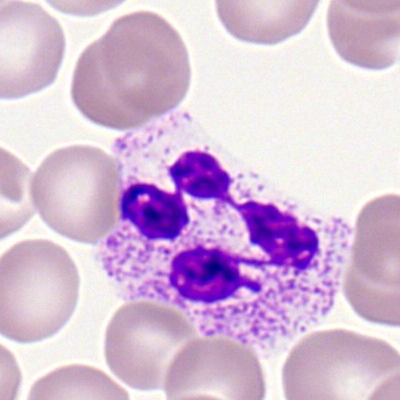
The cell shown is a segmented neutrophil.